MGG-stained · bone marrow smear
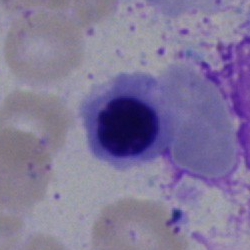

Morphology consistent with a nucleated red cell.